400×400 px; peripheral blood smear — 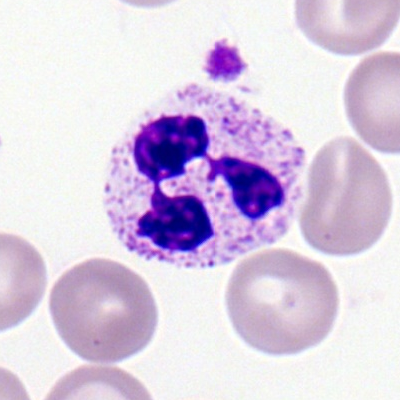
Morphology — segmented neutrophil.